Bone marrow aspirate smear:
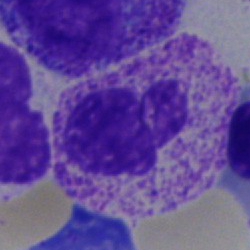{"cell_type": "polymorphonuclear neutrophil", "lineage": "myeloid"}